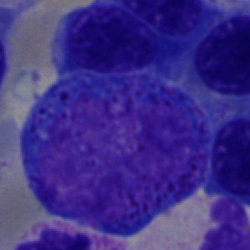The morphological class is progranulocyte.